Bone marrow smear; 250×250 px: 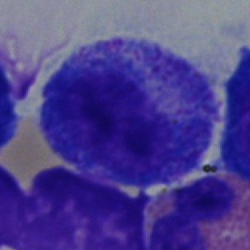{"cell_type": "progranulocyte"}